Bone marrow aspirate smear; brightfield, 40× oil-immersion objective.
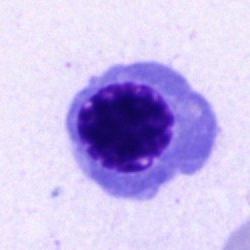The cell shown is an erythroblast.